Bone marrow smear; brightfield, 40× oil-immersion objective.
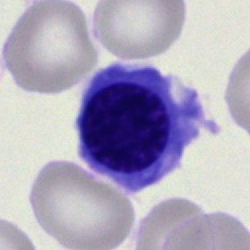

Morphology consistent with a normoblast.